Bone marrow aspirate smear — 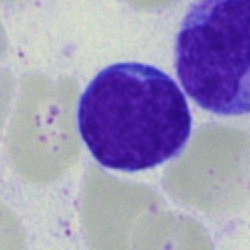 Impression — lymphocyte.